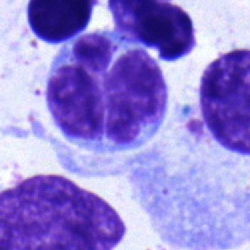
Monocyte.